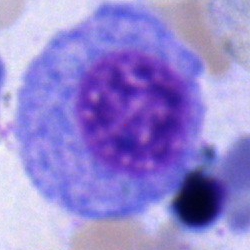
The classification is myelocyte.